Field centered on one cell · bone marrow aspirate smear: 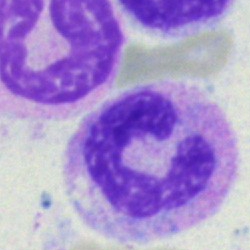

Cell type: band-form neutrophil.